250 by 250 pixels · bone marrow aspirate smear.
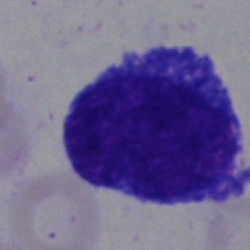 Showing a blast cell.